Bone marrow smear: 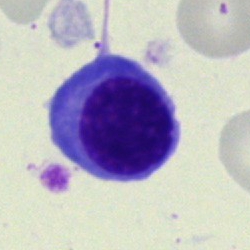

Specimen: bone marrow aspirate smear.
Cell: normoblast.